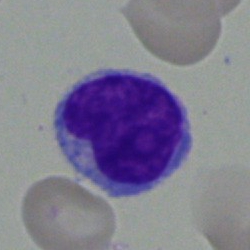

The cell type is lymphocyte.